May-Grünwald-Giemsa/Pappenheim stain; bone marrow aspirate smear — 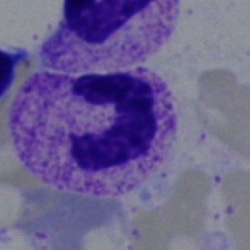 {"cell_type": "band neutrophil"}